Bone marrow aspirate smear.
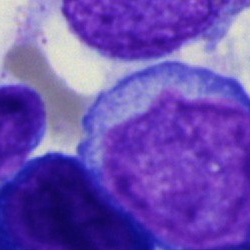
Q: What is the morphological classification of this cell?
A: Blast.